100× oil immersion; peripheral blood film
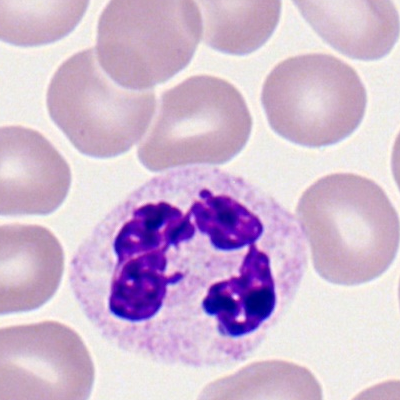 Q: What cell is this?
A: A segmented neutrophil.